40× oil immersion; bone marrow aspirate smear; MGG-stained — 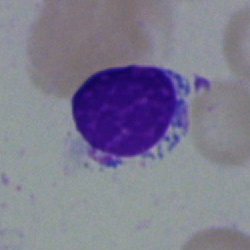
Q: What type of cell is this?
A: It is a lymphocyte.